Bone marrow aspirate smear.
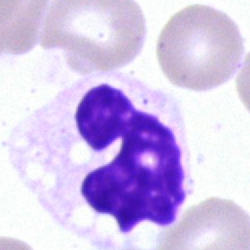 Impression → neutrophil (segmented).